Bone marrow aspirate smear: 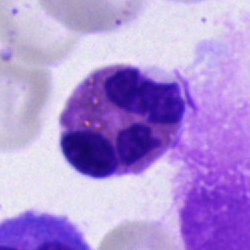
Morphology → eosinophilic granulocyte.